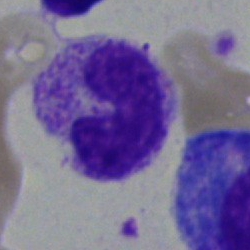
Cell type = band neutrophil.